Cropped around one cell · bone marrow smear — 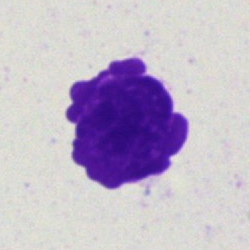

{"cell_type": "artifact"}